Bone marrow smear
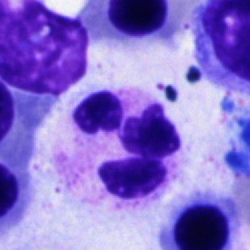

Cell at the center identified as a neutrophil (segmented).